Cropped around one cell; bone marrow aspirate smear: 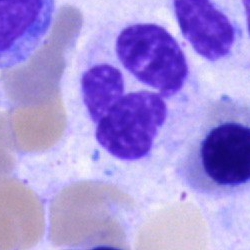
Classification = segmented neutrophil.